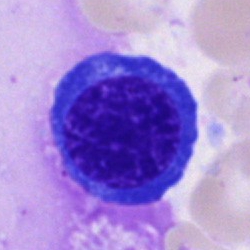 Bone marrow smear showing a nucleated red cell.